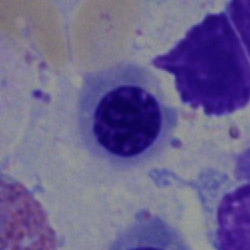

Q: Which cell type is shown here?
A: This is a nucleated red blood cell.